Bone marrow smear — 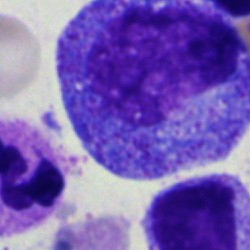
Q: What cell is this?
A: Progranulocyte.